Bone marrow aspirate smear. 250×250 — 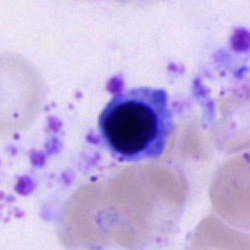 An erythroblast.